MGG-stained · bone marrow aspirate smear · 250×250 px — 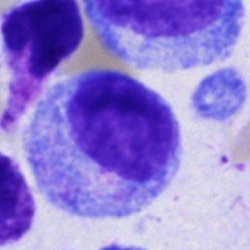Cell type = promyelocyte.